Bone marrow aspirate smear. 250×250:
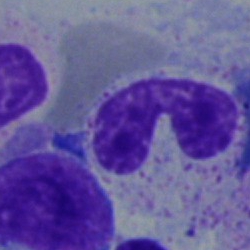Impression — stab cell.